Bone marrow aspirate smear — 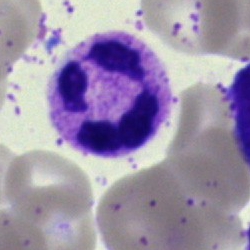

Showing a neutrophil (segmented).